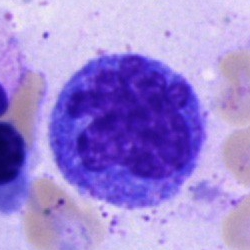Morphology — monocyte.